Bone marrow aspirate smear · May-Grünwald-Giemsa/Pappenheim stain — 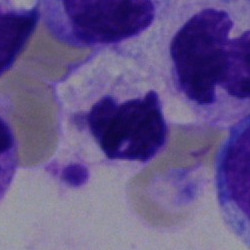Showing an artifact.